Bone marrow aspirate smear
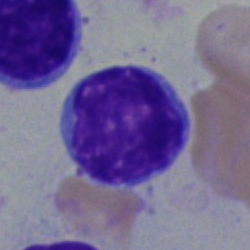 Morphology consistent with a lymphocyte.